Bone marrow smear.
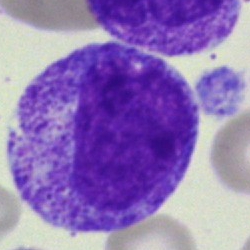Cell: progranulocyte.